Bone marrow aspirate smear · cell of interest centered in the field · Pappenheim-stained
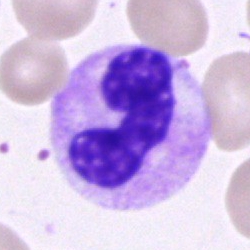

The cell shown is a polymorphonuclear neutrophil.